Brightfield, 40× oil-immersion objective. Bone marrow smear. May-Grünwald-Giemsa/Pappenheim stain.
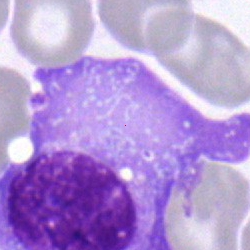 Classification = plasma cell.